Bone marrow smear · 250 by 250 pixels · cropped around one cell.
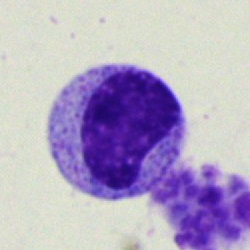 {"cell_type": "metamyelocyte", "lineage": "myeloid"}